MGG-stained. Bone marrow smear.
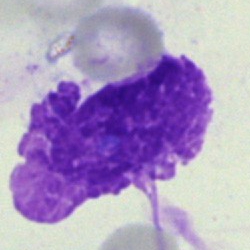 Morphology → artifact.